Bone marrow aspirate smear. May-Grünwald-Giemsa stain:
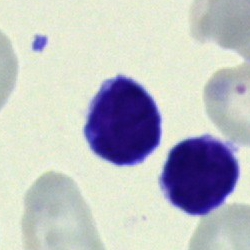 Q: What type of cell is this?
A: This is a lymphocyte.